Bone marrow smear: 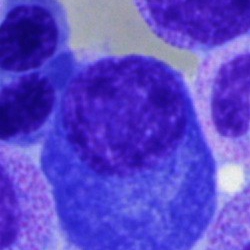
A plasma cell.